Image size 250×250. Bone marrow smear. Cell of interest centered in the field: 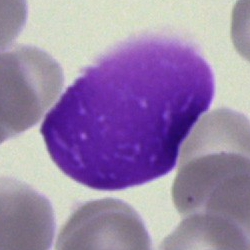
An artefact.